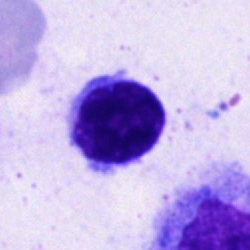

The classification is lymphocyte.